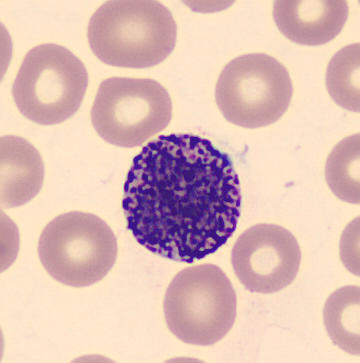 Image: Peripheral blood film. {"cell_type": "basophil", "lineage": "myeloid"}